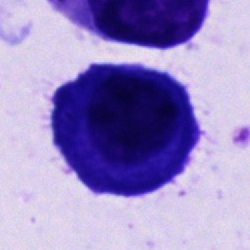 {"cell_type": "plasma cell"}